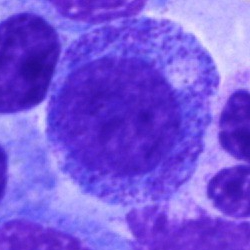

This is a progranulocyte.